Bone marrow smear:
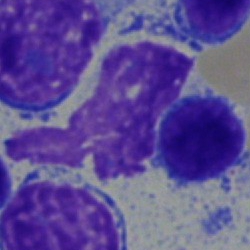 This is a lymphocyte.